Bone marrow smear.
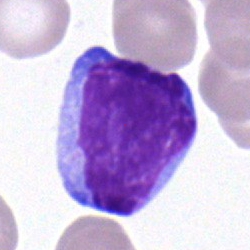

Classification — lymphocyte.